May-Grünwald-Giemsa stain. Bone marrow aspirate smear: 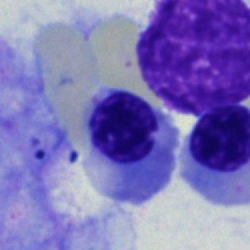 Showing a nucleated red blood cell.